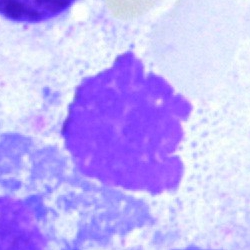

Cell type = artifact.